Bone marrow aspirate smear · 250 by 250 pixels: 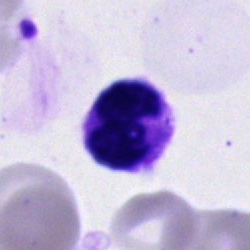

Q: What cell is this?
A: It is a polymorphonuclear neutrophil.